Bone marrow aspirate smear — 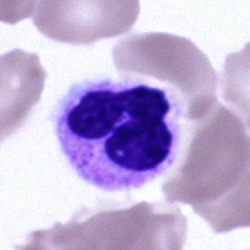Impression → neutrophil (segmented).